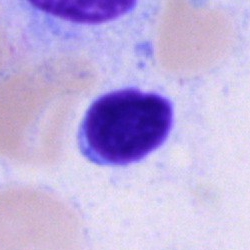
Morphological class: lymphocyte.